Single-cell crop · peripheral blood film · Romanowsky-type stain — 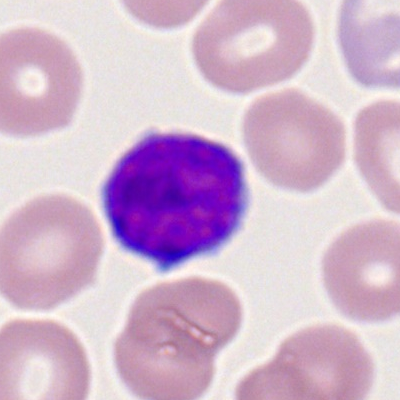
Classification: typical lymphocyte.